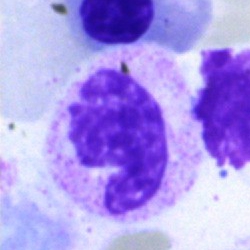

Q: What type of cell is this?
A: A band neutrophil.